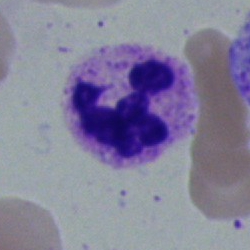

Morphological class = segmented neutrophil.